Bone marrow smear — 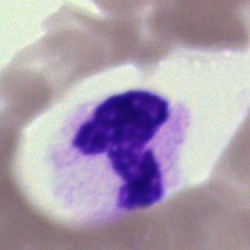 Q: What is shown here?
A: It is a segmented neutrophil.